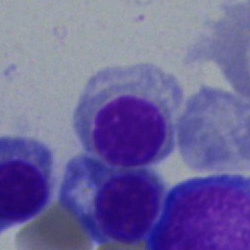The classification is nucleated red cell.